Peripheral blood smear.
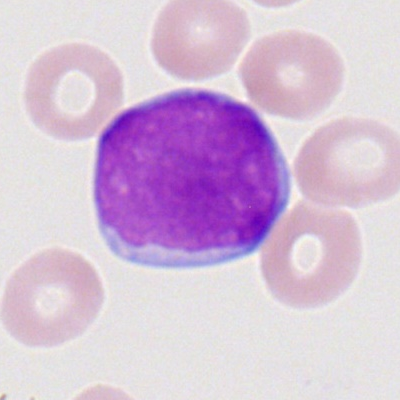 Cell at the center identified as a myeloid blast.